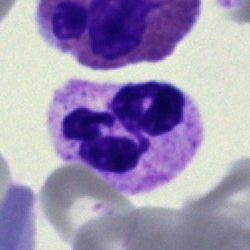
Specimen: bone marrow smear.
Classification: neutrophil (segmented).
Lineage: myeloid.